Cell of interest centered in the field · bone marrow aspirate smear
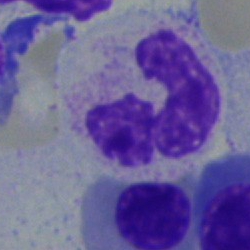Classification: segmented neutrophil.